Peripheral blood smear: 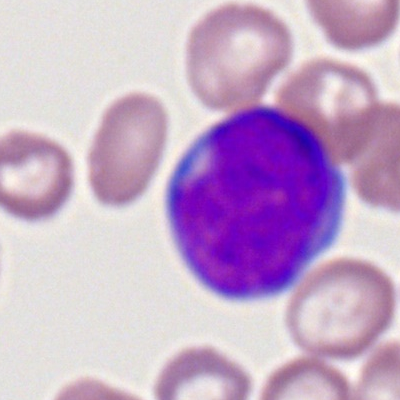Myeloid blast.